Bone marrow smear
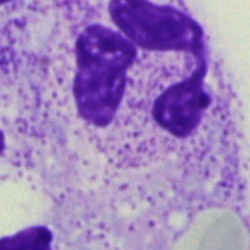

Showing a polymorphonuclear neutrophil.